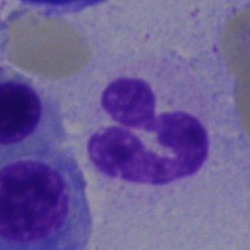 Impression → neutrophil (segmented).